Bone marrow smear; single-cell crop — 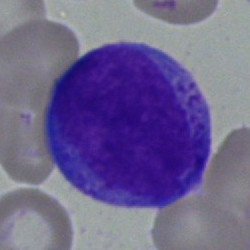
Impression → blast cell.